Bone marrow aspirate smear
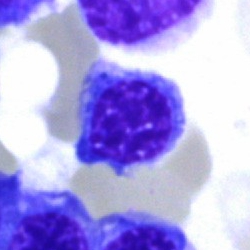Morphology — nucleated red cell.